Bone marrow smear. Image size 250×250 — 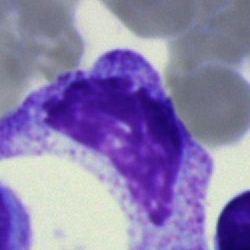 This is a myelocyte.